Bone marrow aspirate smear — 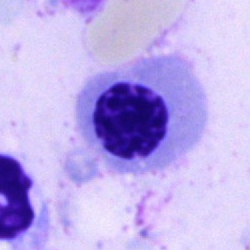
This is an erythroblast.